Bone marrow smear:
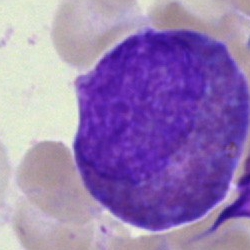 An eosinophilic granulocyte.